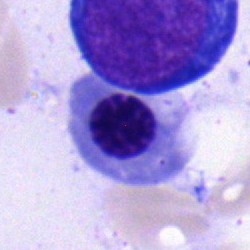 Cell — erythroblast.